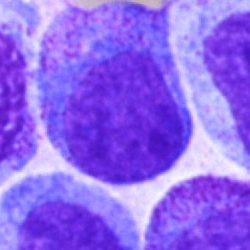 Q: What is shown here?
A: A promyelocyte.